MGG-stained. Bone marrow aspirate smear.
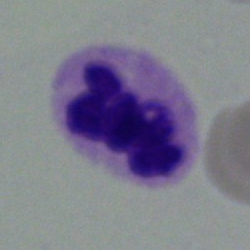

The morphological class is segmented neutrophil.